Cell of interest centered in the field; May-Grünwald-Giemsa stain; bone marrow smear — 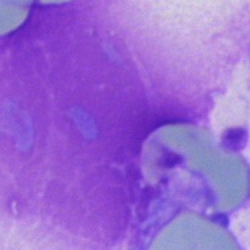Specimen: bone marrow aspirate smear.
Cell type: artifact.